40× oil immersion; bone marrow smear:
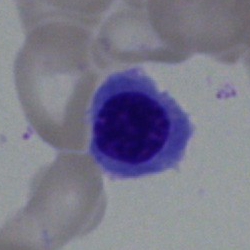
Morphology — normoblast.